Bone marrow smear
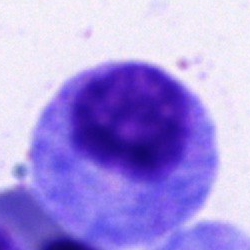 Specimen: bone marrow aspirate smear.
Morphological class: progranulocyte.
Lineage: myeloid.